Bone marrow aspirate smear: 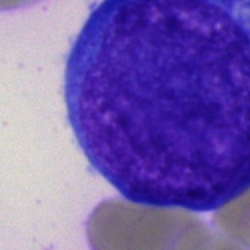 The cell type is blast cell.